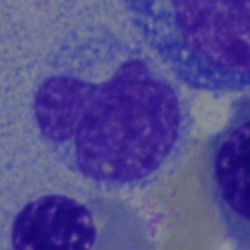Impression → monocyte.